MGG-stained; bone marrow aspirate smear — 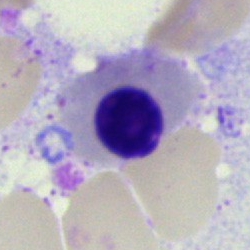This is a nucleated red cell.